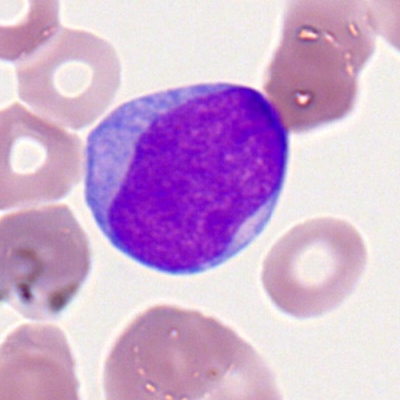

Cell at the center identified as a myeloblast.